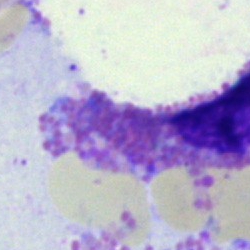
Cell at the center identified as an artefact.